May-Grünwald-Giemsa/Pappenheim stain; bone marrow smear; single-cell crop.
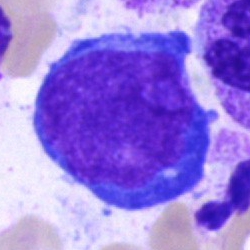

Specimen: bone marrow aspirate smear.
Cell: pronormoblast.
Lineage: erythroid.